Bone marrow smear. May-Grünwald-Giemsa stain — 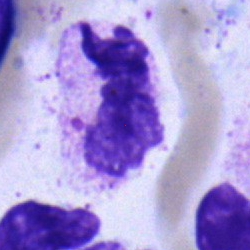
Impression — segmented neutrophil.